Bone marrow smear · 250×250
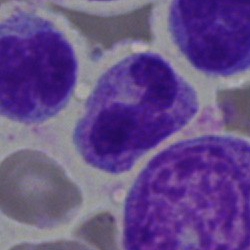
Q: What is the morphological classification of this cell?
A: A polymorphonuclear neutrophil.